Bone marrow aspirate smear: 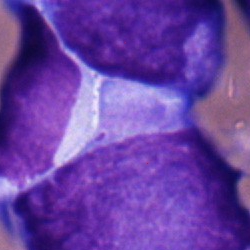Classification: blast.